MGG-stained. Bone marrow smear: 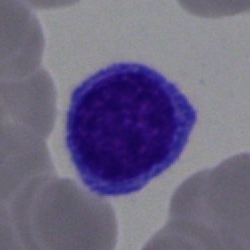

Impression → lymphocyte.